Bone marrow smear. 40× objective, oil immersion. 250×250:
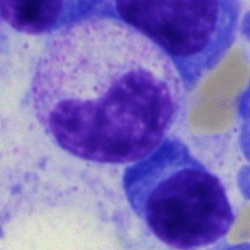

{"cell_type": "metamyelocyte", "lineage": "myeloid"}